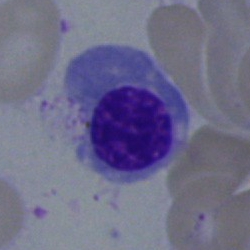

An erythroblast.